250×250 px; bone marrow smear:
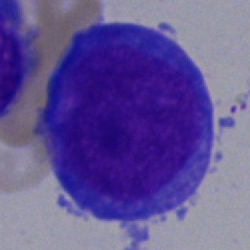

Cell type — blast.